Image size 250×250; bone marrow smear — 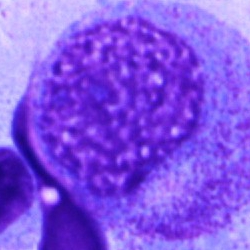

Showing a progranulocyte.